Peripheral blood smear.
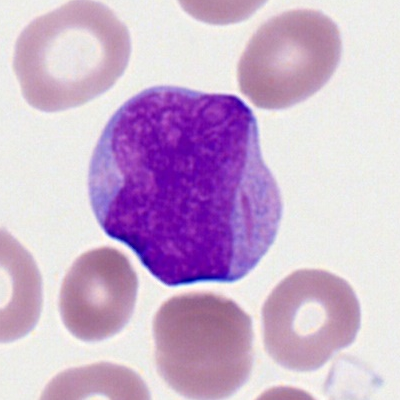 Specimen: peripheral blood film.
Cell: myeloid blast.